Bone marrow smear · 250×250 px: 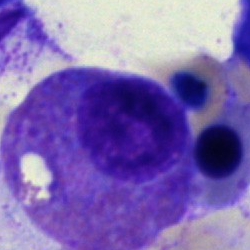
Classification = plasmacyte.